Bone marrow aspirate smear; May-Grünwald-Giemsa stain; field centered on one cell
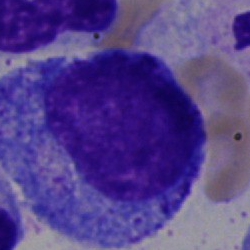
{"cell_type": "progranulocyte", "lineage": "myeloid"}